Bone marrow smear — 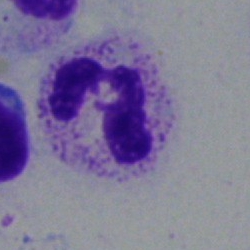 Polymorphonuclear neutrophil.